Bone marrow aspirate smear.
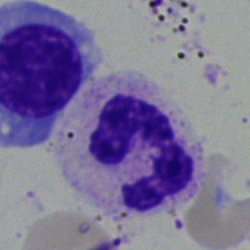 Q: What is the morphological classification of this cell?
A: It is a segmented neutrophil.